Brightfield, 40× oil-immersion objective; bone marrow smear; 250×250 px:
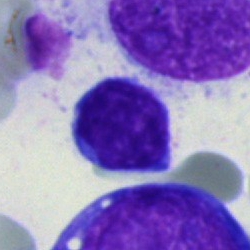
Morphology consistent with a lymphocyte.